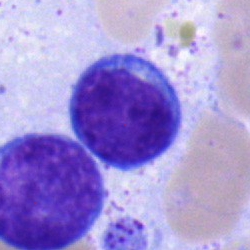

Single-cell crop from a bone marrow smear: lymphocyte.